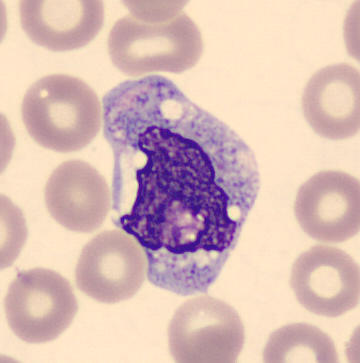

Morphological class: monocyte.

Preparation: MGG stain. Peripheral blood film. CellaVision DM96.